Bone marrow smear.
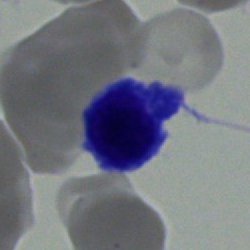
Morphological class — lymphocyte.